Bone marrow aspirate smear:
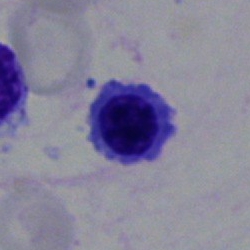 Showing an erythroblast.